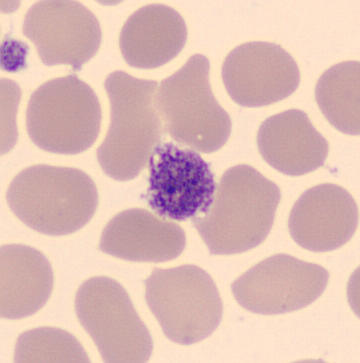 Morphology consistent with a platelet.

Preparation: Peripheral blood smear.